MGG-stained. 250 by 250 pixels. Bone marrow aspirate smear — 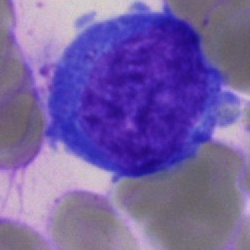

Pronormoblast.